Bone marrow aspirate smear; 250×250 px — 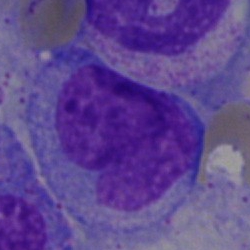
Morphology consistent with a monocyte.